Bone marrow smear
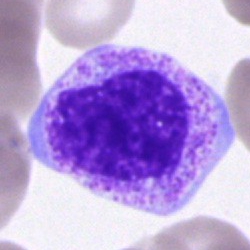
Specimen: bone marrow aspirate smear.
Morphological class: myelocyte.
Lineage: myeloid.